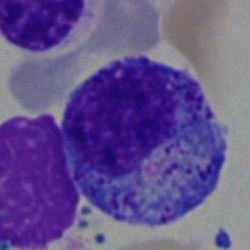 Specimen: bone marrow smear.
Morphological class: myelocyte.
Lineage: myeloid.